Bone marrow aspirate smear · cropped around one cell · 250×250: 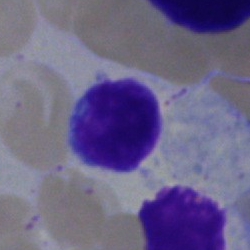
Cell = lymphocyte.